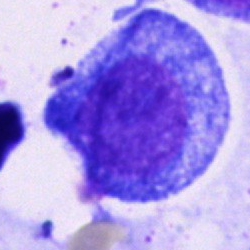 Cell — promyelocyte.